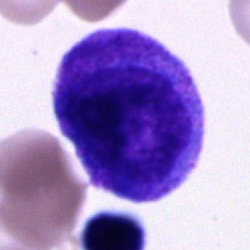{"cell_type": "unidentifiable cell"}